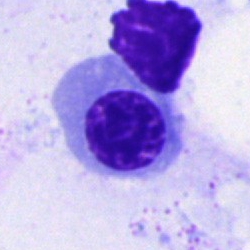
This is a nucleated red cell.